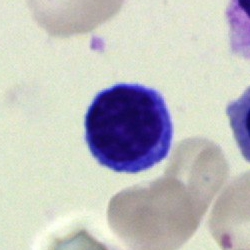{"cell_type": "lymphocyte"}